Pappenheim-stained · bone marrow smear:
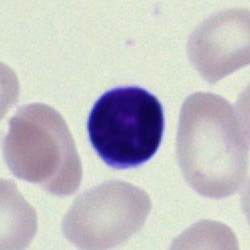 Lymphocyte.